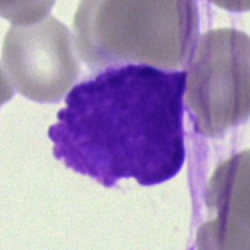
Q: What is shown here?
A: Artefact.